40× objective, oil immersion; bone marrow aspirate smear.
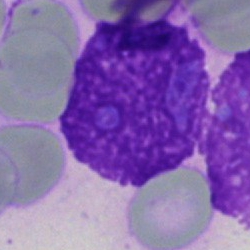 An artifact.